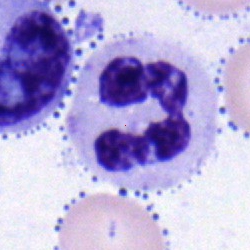Q: Which cell type is shown here?
A: It is a segmented neutrophil.